Peripheral blood smear; 400 by 400 pixels; brightfield, 100× oil-immersion objective.
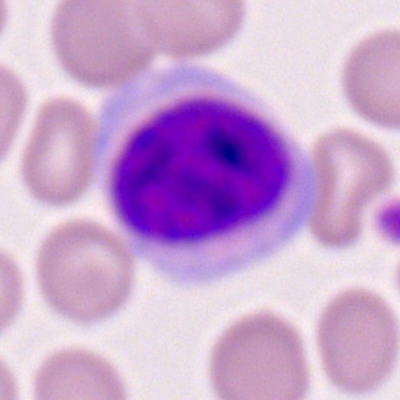Cell: monocyte.